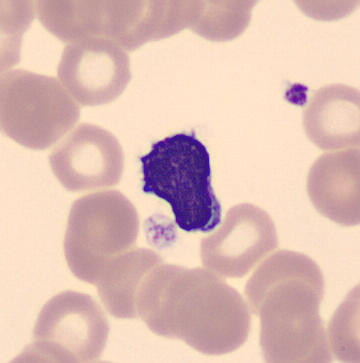
The classification is lymphocyte. Peripheral blood smear.